Cell of interest centered in the field · peripheral blood smear.
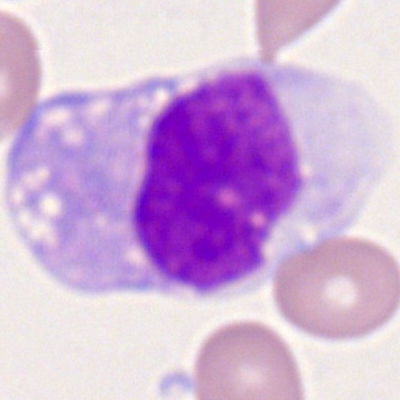
The classification is monocyte.